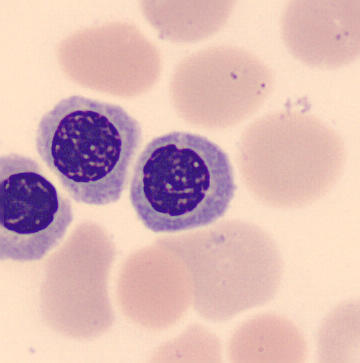 Peripheral blood smear showing a nucleated red cell.